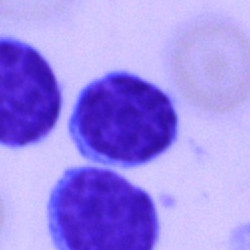Impression → lymphocyte.